Bone marrow aspirate smear. May-Grünwald-Giemsa stain
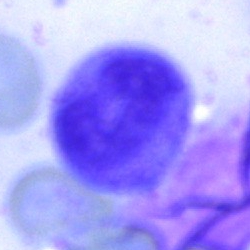Showing an unidentifiable cell.